Bone marrow aspirate smear:
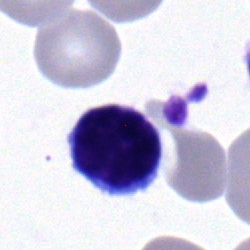

The cell shown is a lymphocyte.